Bone marrow smear · May-Grünwald-Giemsa stain · brightfield, 40× oil-immersion objective
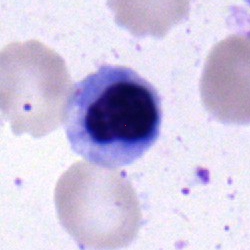
Q: What is the morphological classification of this cell?
A: It is an erythroblast.